Bone marrow aspirate smear:
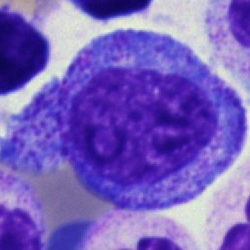
Showing a progranulocyte.